Bone marrow smear.
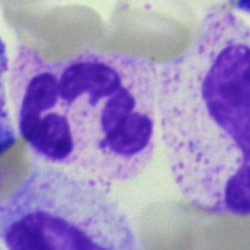
Cell = neutrophil (segmented).